Bone marrow aspirate smear: 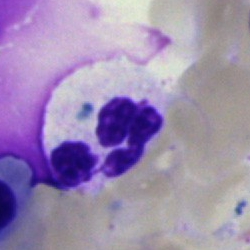 This is a polymorphonuclear neutrophil.